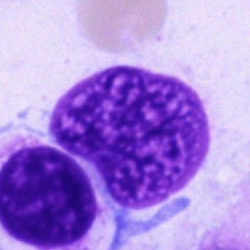
Cell at the center identified as an artefact.